Bone marrow smear.
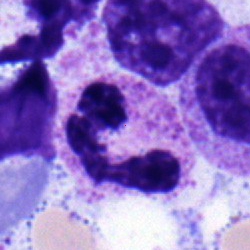
Specimen: bone marrow aspirate smear.
Classification: segmented neutrophil.